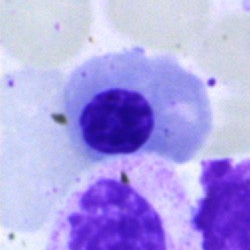 Single-cell crop from a bone marrow smear: normoblast.